Cropped around one cell · bone marrow aspirate smear — 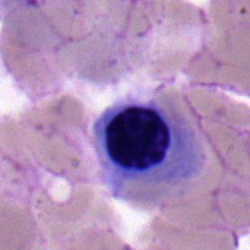The classification is normoblast.